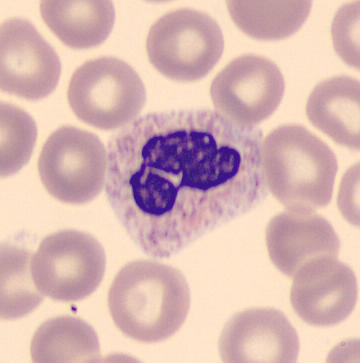

Cell type = segmented neutrophil.

Peripheral blood smear.